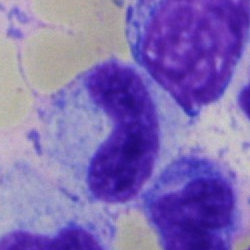{"cell_type": "band-form neutrophil", "lineage": "myeloid"}